Peripheral blood smear: 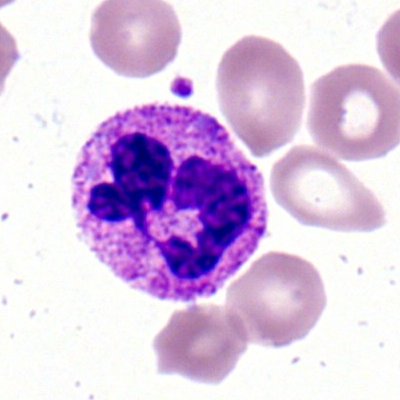 {"cell_type": "segmented neutrophil", "lineage": "myeloid"}